40× objective, oil immersion · bone marrow smear:
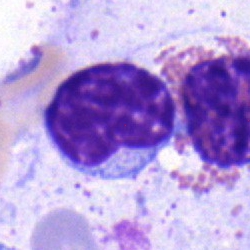 Morphology consistent with a lymphocyte.